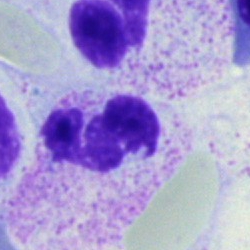

Morphology — neutrophil (segmented).